Bone marrow aspirate smear.
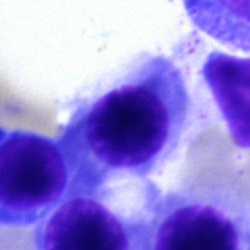
Impression — erythroblast.